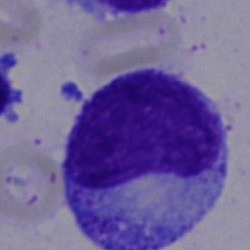
Bone marrow aspirate smear, cell at the center — metamyelocyte.